Image size 250×250; bone marrow smear: 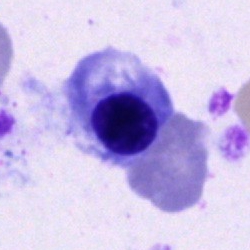Morphological class — normoblast.